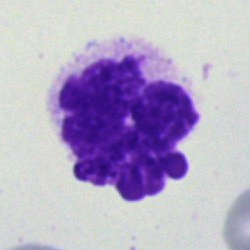 Q: What is shown here?
A: This is an artefact.